Peripheral blood film:
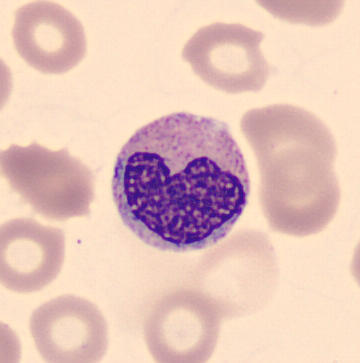
Cell at the center identified as a metamyelocyte.